Bone marrow smear: 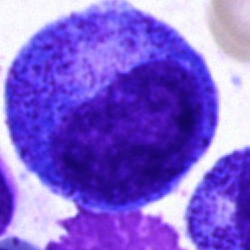

This is a promyelocyte.